Peripheral blood film: 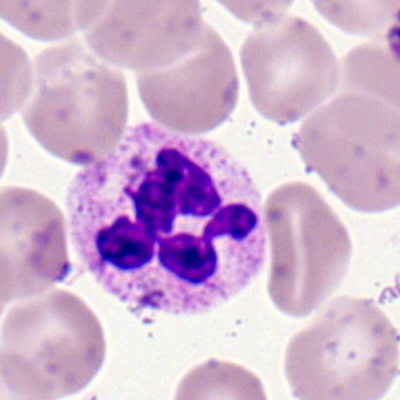

A segmented neutrophil.